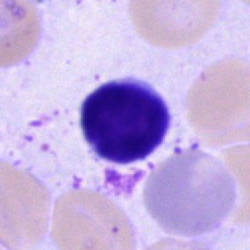

Q: Identify the cell.
A: This is a lymphocyte.